Romanowsky stain. Peripheral blood film.
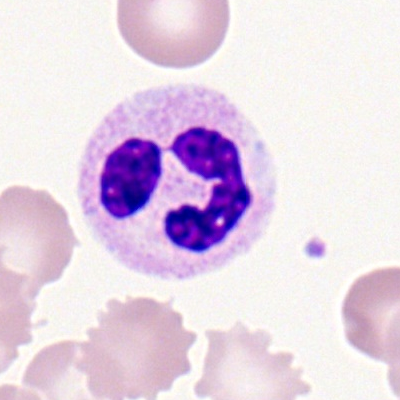

Morphology — segmented neutrophil.